Bone marrow aspirate smear
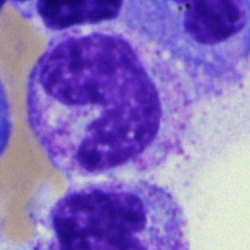
Impression → metamyelocyte.